Romanowsky-type stain · peripheral blood smear · 400 by 400 pixels: 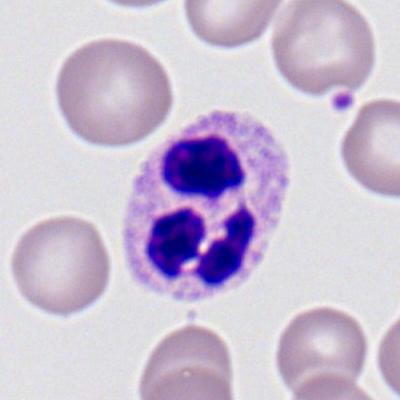
The classification is neutrophil (segmented).